May-Grünwald-Giemsa stain. Bone marrow aspirate smear: 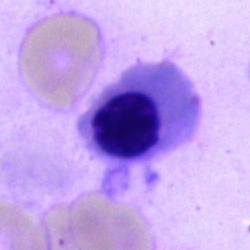 Q: Which cell type is shown here?
A: It is an erythroblast.